Bone marrow aspirate smear. May-Grünwald-Giemsa/Pappenheim stain. 250×250: 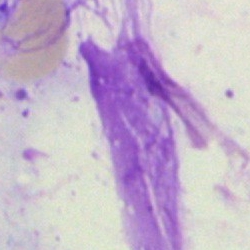

{"cell_type": "artifact"}